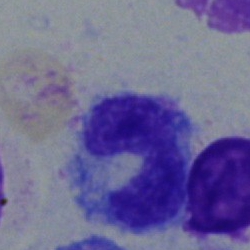 Q: What cell is this?
A: A band-form neutrophil.